Bone marrow aspirate smear.
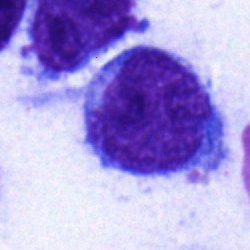 Cell = lymphocyte.